Image size 400×400 · Romanowsky-type stain · peripheral blood smear.
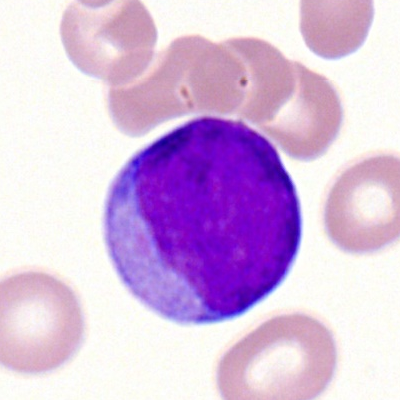
Morphology consistent with a myeloblast.